Peripheral blood film.
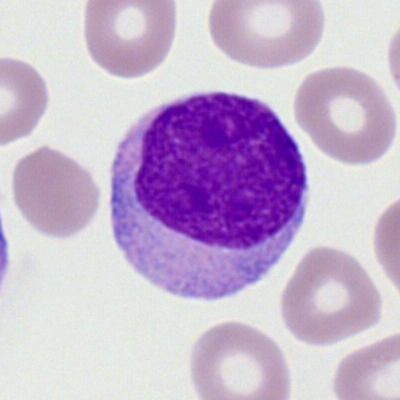

The cell shown is a myeloblast.